Bone marrow smear: 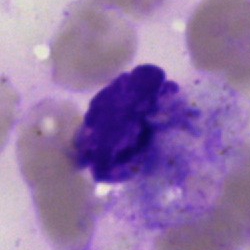 The cell type is artifact.